Single-cell crop. 250×250. Bone marrow smear: 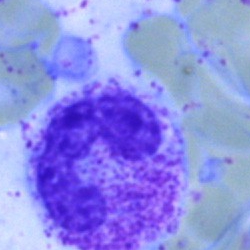

The cell shown is a band-form neutrophil.